Bone marrow smear: 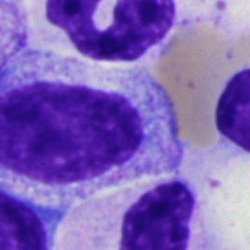Cell type — myelocyte.